Bone marrow aspirate smear: 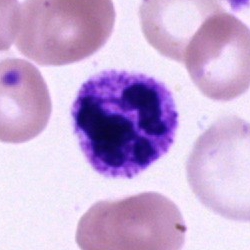Impression — neutrophil (segmented).